Bone marrow smear
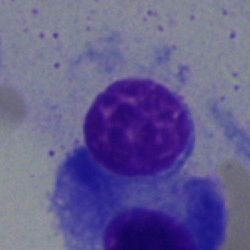Showing a plasmacyte.